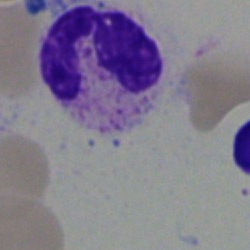 Cell = neutrophil (segmented).